360×363 px; peripheral blood film; field centered on one cell
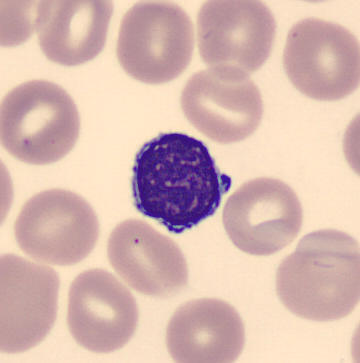
Morphology consistent with a lymphocyte.